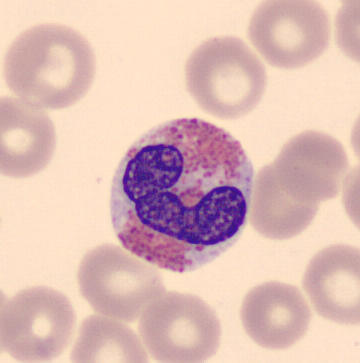 Morphological class: eosinophil.